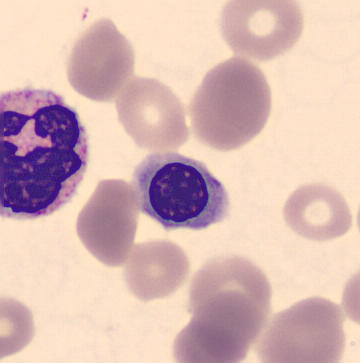

Acquisition: Field centered on one cell · peripheral blood smear · May-Grünwald-Giemsa-stained. Showing a nucleated red blood cell.